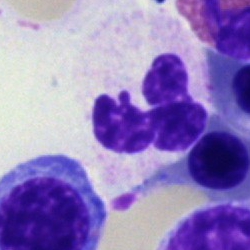

A segmented neutrophil.